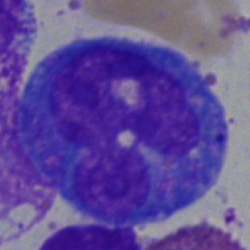{"cell_type": "promyelocyte", "lineage": "myeloid"}